Brightfield microscopy, 40× oil immersion; bone marrow smear.
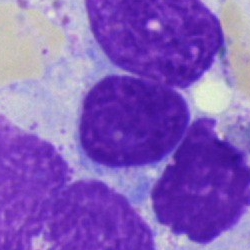 Morphology consistent with an artifact.